250×250 px. Cropped around one cell. Bone marrow smear:
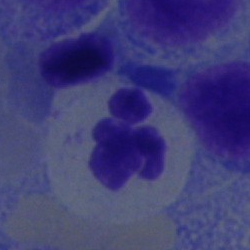

Specimen: bone marrow smear.
Cell: neutrophil (segmented).
Lineage: myeloid.